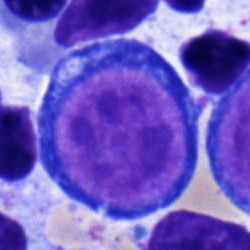

The classification is proerythroblast.